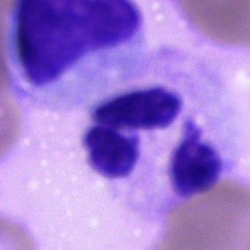 The cell is segmented neutrophil.